Bone marrow smear · 250×250: 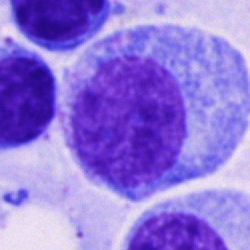Q: What cell is this?
A: A progranulocyte.